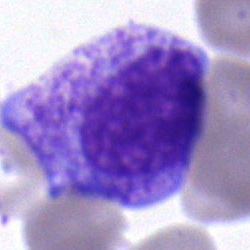 Cell type — myelocyte.